Single-cell crop; bone marrow aspirate smear.
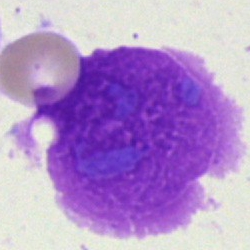

Cell at the center identified as an artefact.